Bone marrow smear; field centered on one cell:
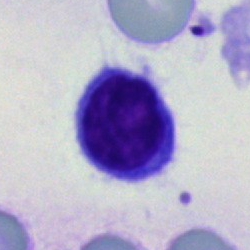Q: Which cell type is shown here?
A: Lymphocyte.